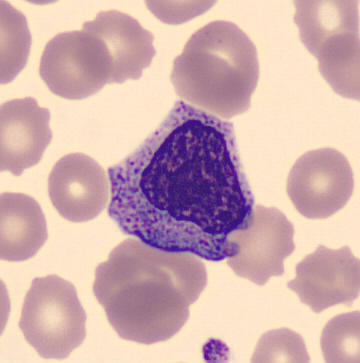
Showing a myelocyte.